Bone marrow smear; 250×250
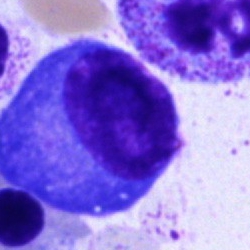

Specimen: bone marrow smear.
Cell: plasma cell.
Lineage: lymphoid.